Bone marrow smear. 250 by 250 pixels. 40× oil immersion — 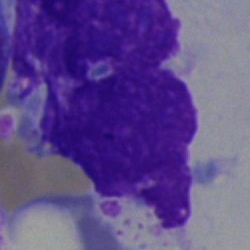
Cell: artifact.